Bone marrow smear. May-Grünwald-Giemsa/Pappenheim stain. 250 by 250 pixels: 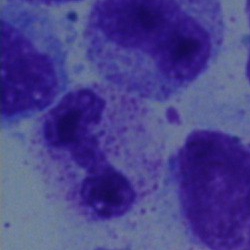 Morphology consistent with a stab cell.